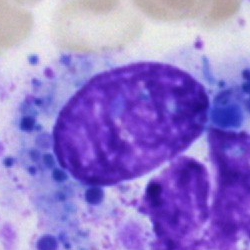Morphology consistent with an artefact.